Bone marrow aspirate smear: 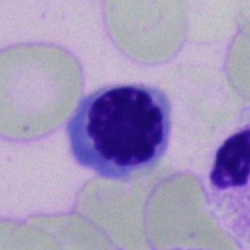 Morphology — nucleated red cell.